Bone marrow aspirate smear:
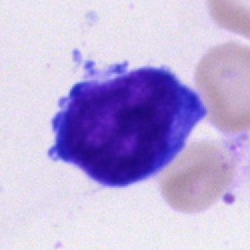Cell type: proerythroblast.